Bone marrow aspirate smear: 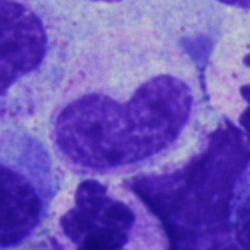Stab cell.